Bone marrow aspirate smear. 40× objective, oil immersion:
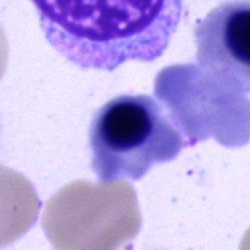Morphology — erythroblast.